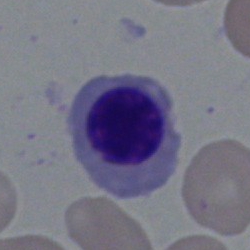 Bone marrow aspirate smear, cell at the center — nucleated red blood cell.